Bone marrow aspirate smear.
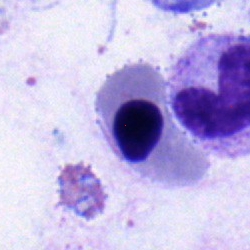
Cell = nucleated red cell.